Bone marrow smear. Image size 250×250
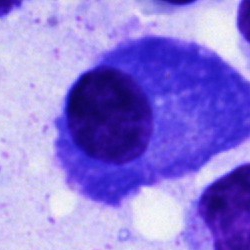 Specimen: bone marrow aspirate smear.
Cell: plasma cell.